Bone marrow smear
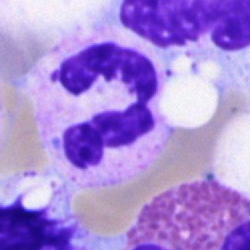 Morphology consistent with a neutrophil (segmented).